Single-cell crop · bone marrow smear: 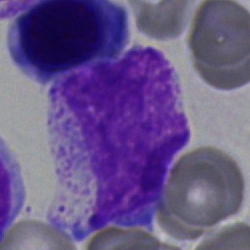

Q: What cell is this?
A: This is a myelocyte.